Peripheral blood film.
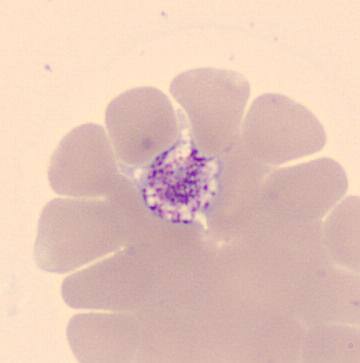 Cell type: platelet (thrombocyte).